Bone marrow smear:
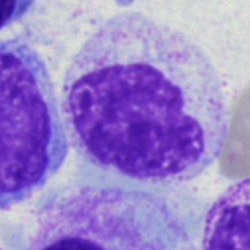
The cell is metamyelocyte.